Bone marrow aspirate smear. MGG-stained: 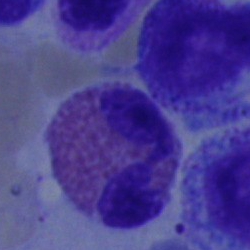

Cell at the center identified as an eosinophil.